Single-cell crop. Bone marrow smear.
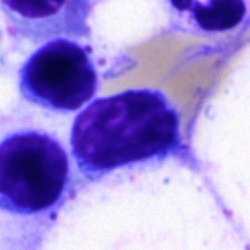 Specimen: bone marrow smear.
Morphological class: lymphocyte.